Bone marrow aspirate smear · cell of interest centered in the field.
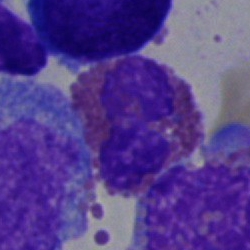Specimen: bone marrow smear.
Cell: eosinophilic granulocyte.
Lineage: myeloid.